Peripheral blood film:
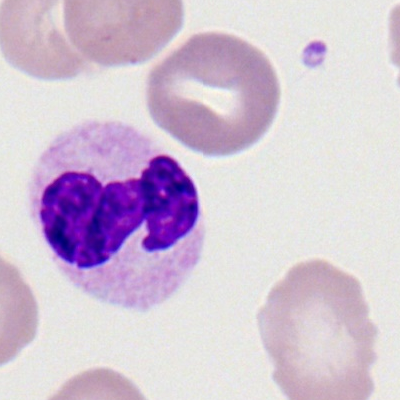Segmented neutrophil.